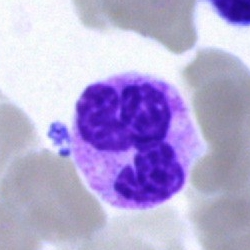
Q: What cell is this?
A: This is a segmented neutrophil.